Bone marrow aspirate smear · 250×250 px.
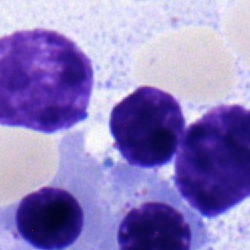A lymphocyte.